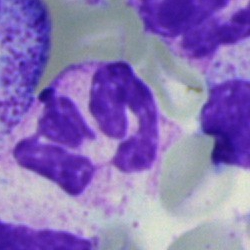
Morphological class = segmented neutrophil.